Bone marrow aspirate smear.
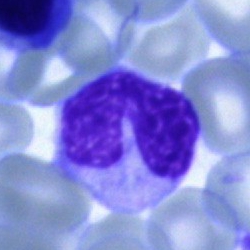 Showing a segmented neutrophil.